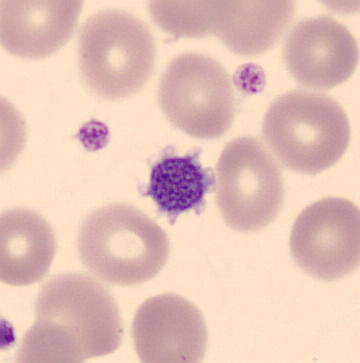

Acquisition: Peripheral blood film.

Thrombocyte.